Bone marrow smear.
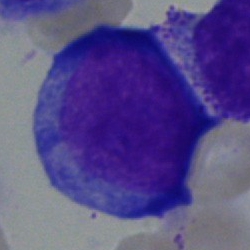 This is a pronormoblast.